Bone marrow aspirate smear — 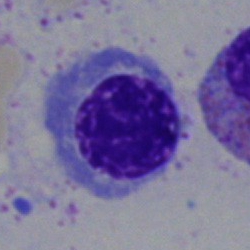 Morphology → nucleated red blood cell.